Bone marrow aspirate smear
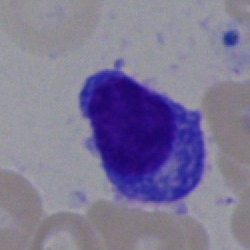The morphological class is plasma cell.